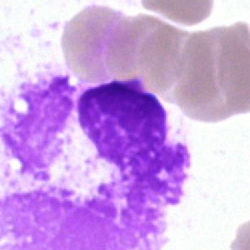
Cell type — artifact.